Bone marrow smear: 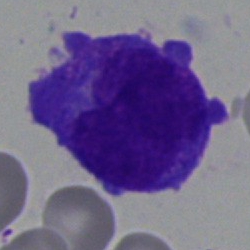

Q: What is the morphological classification of this cell?
A: This is a blast.